Bone marrow smear
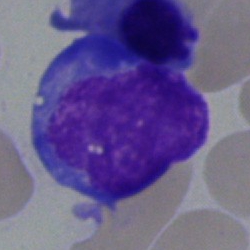Showing a blast.